Bone marrow aspirate smear.
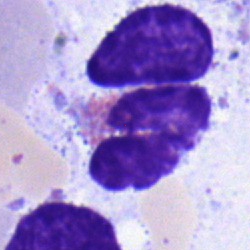Cell type: myelocyte.